250 by 250 pixels; field centered on one cell; bone marrow smear:
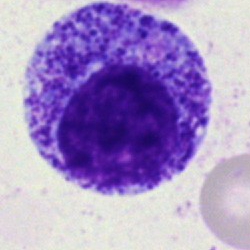

{"cell_type": "promyelocyte"}